Bone marrow smear · Pappenheim-stained — 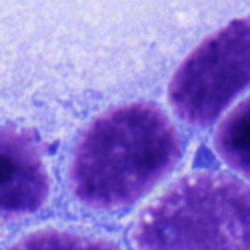

Q: What is the morphological classification of this cell?
A: It is a lymphocyte.